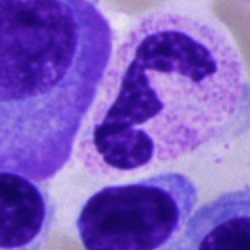 Q: What type of cell is this?
A: A polymorphonuclear neutrophil.